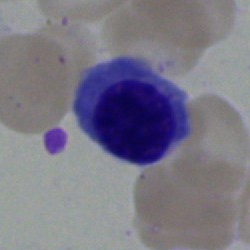Nucleated red blood cell.